Peripheral blood smear
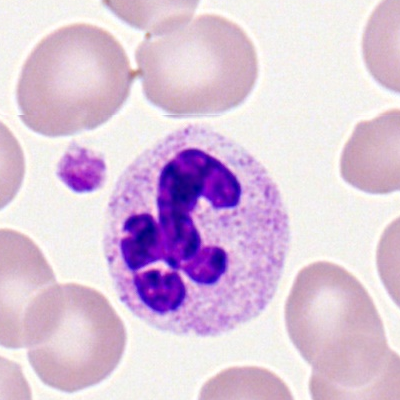

The cell type is polymorphonuclear neutrophil.